250×250 px · bone marrow smear — 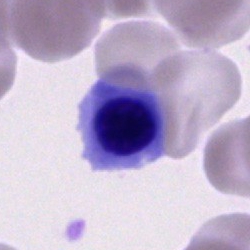

Classification — nucleated red blood cell.